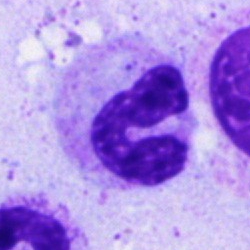 A segmented neutrophil.